Bone marrow smear — 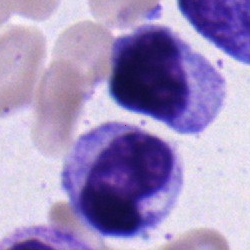
The cell shown is a polymorphonuclear neutrophil.